Bone marrow smear
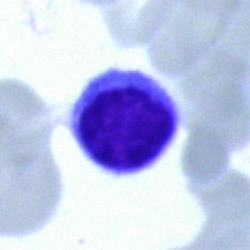

Cell at the center identified as a lymphocyte.